Bone marrow smear · 40× oil immersion · single-cell crop — 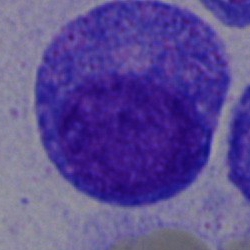
The morphological class is promyelocyte.